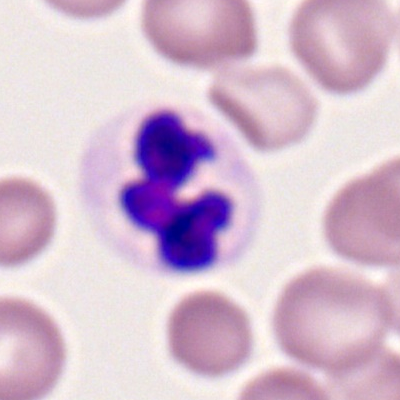 Peripheral blood smear showing a polymorphonuclear neutrophil.